Bone marrow aspirate smear.
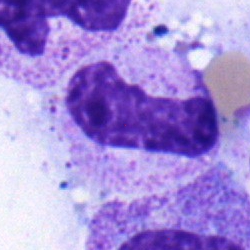 Stab cell.